Bone marrow smear:
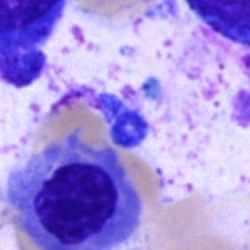 Cell type: nucleated red cell.